Bone marrow smear
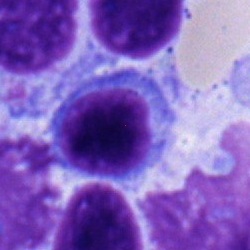 Specimen: bone marrow smear.
Morphological class: lymphocyte.